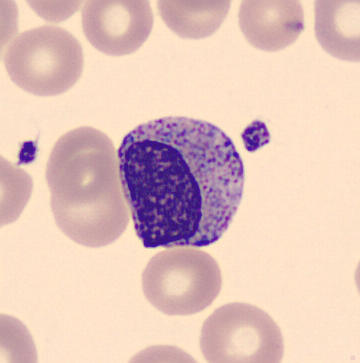
Image: Peripheral blood film.
{"cell_type": "metamyelocyte", "lineage": "myeloid"}